Cell of interest centered in the field; bone marrow aspirate smear.
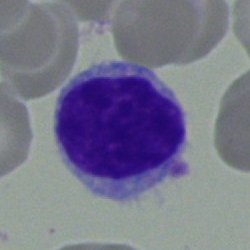

Morphology → lymphocyte.